Bone marrow smear: 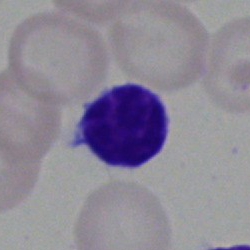

Morphology consistent with a lymphocyte.